Bone marrow aspirate smear — 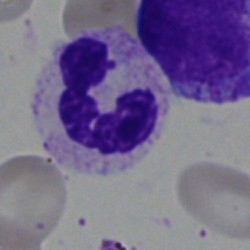 Impression — neutrophil (segmented).